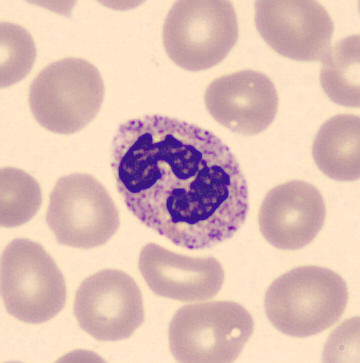
CellaVision DM96 digital cell image · peripheral blood smear · 360×363 px. Q: What is the morphological classification of this cell?
A: A polymorphonuclear neutrophil.